Bone marrow aspirate smear.
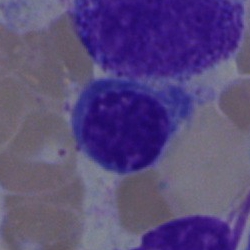
Specimen: bone marrow smear.
Cell: lymphocyte.
Lineage: lymphoid.